Cell of interest centered in the field. Bone marrow aspirate smear. Brightfield microscopy, 40× oil immersion — 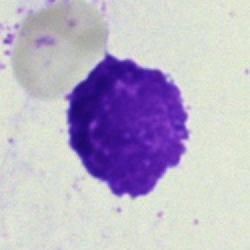

The cell type is artefact.